Bone marrow smear: 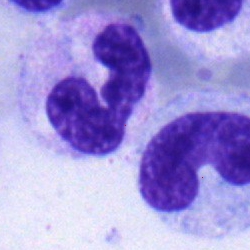 {"cell_type": "band-form neutrophil", "lineage": "myeloid"}